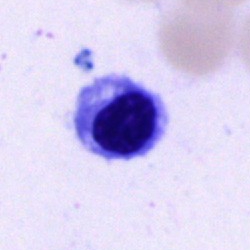Morphology → nucleated red blood cell.